Peripheral blood smear — 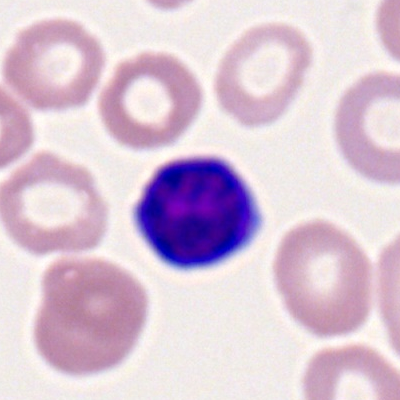
Q: What type of cell is this?
A: Lymphocyte.